Peripheral blood smear
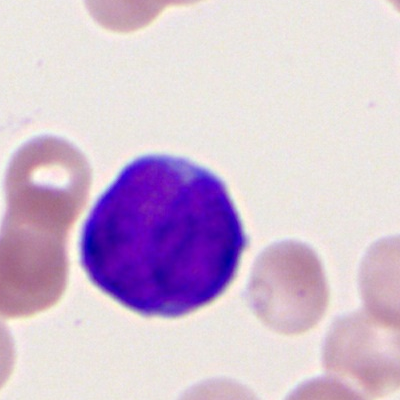
Cell type: myeloid blast.